Cropped around one cell. Bone marrow smear. 250×250 px: 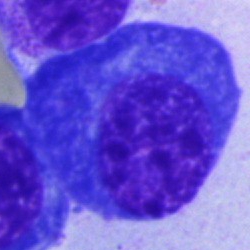Showing a plasma cell.